40× oil immersion. Bone marrow aspirate smear. Pappenheim-stained: 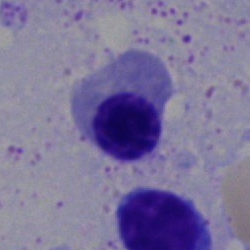

Cell = nucleated red blood cell.